Bone marrow smear
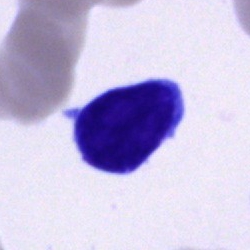
Showing a lymphocyte.